Bone marrow smear.
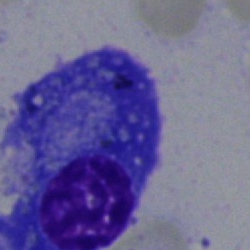 Morphological class: plasma cell.